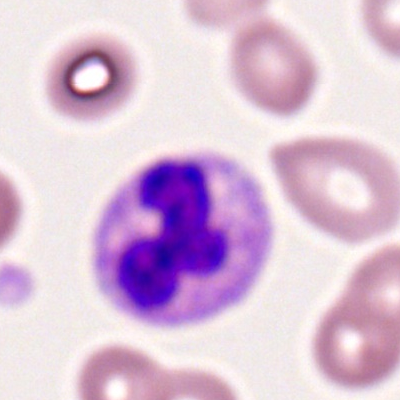 Classification: polymorphonuclear neutrophil.